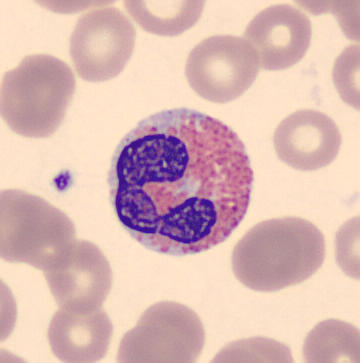Cell type: eosinophil.

Image: Single-cell crop · 360 by 363 pixels · peripheral blood film.